Bone marrow aspirate smear: 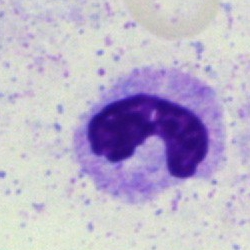This is a myelocyte.